Peripheral blood film — 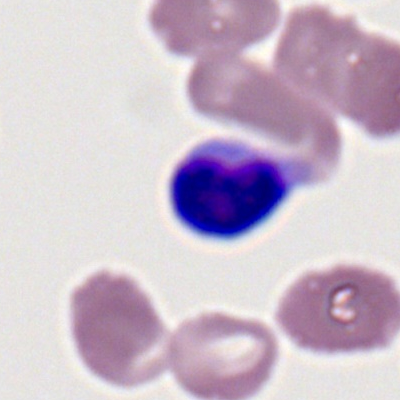

A lymphocyte.